100× oil immersion, 14.14 px/µm. Peripheral blood film — 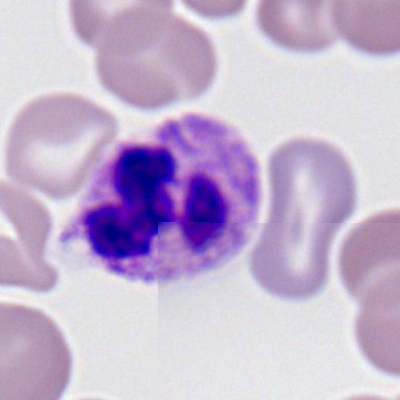 {"cell_type": "neutrophil (segmented)"}